Brightfield, 100× oil-immersion objective. Peripheral blood smear: 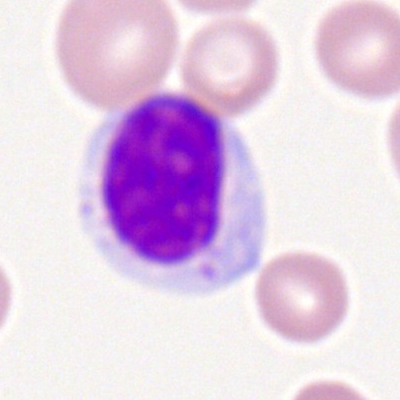

The morphological class is typical lymphocyte.